MGG stain. Peripheral blood film: 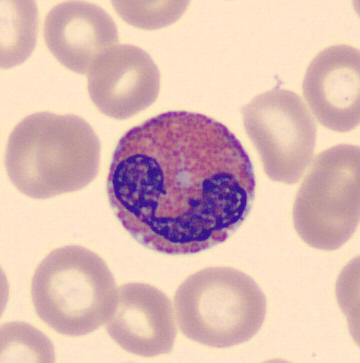 The cell shown is an eosinophilic granulocyte.